Cell of interest centered in the field. Bone marrow aspirate smear
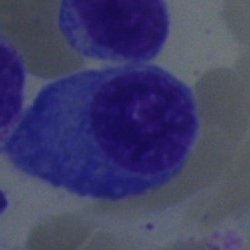
Impression — plasmacyte.